Bone marrow smear:
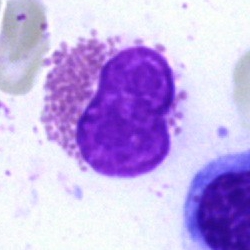Cell type: eosinophilic granulocyte.